Bone marrow aspirate smear.
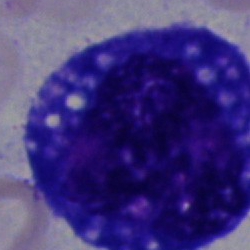 Specimen: bone marrow smear.
Cell type: blast cell.